Bone marrow smear. May-Grünwald-Giemsa/Pappenheim stain
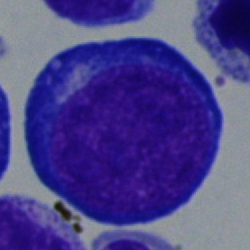The classification is proerythroblast.